Bone marrow aspirate smear · single-cell crop.
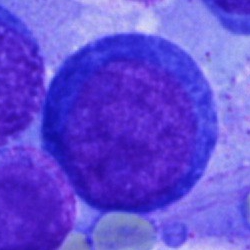 Q: What is the morphological classification of this cell?
A: Blast.